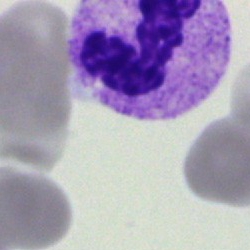 Impression → segmented neutrophil.